250 by 250 pixels. 40× oil immersion. Bone marrow aspirate smear — 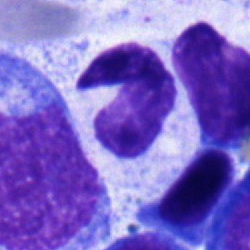Cell type — band-form neutrophil.